Cell of interest centered in the field · bone marrow smear · brightfield, 40× oil-immersion objective.
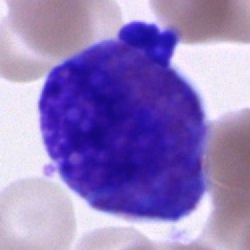 Impression → eosinophilic granulocyte.